Bone marrow aspirate smear:
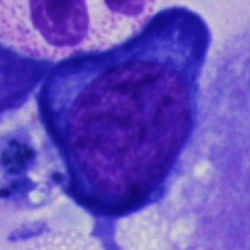
Q: What cell is this?
A: This is a pronormoblast.